Single-cell crop; bone marrow smear; 250×250 px:
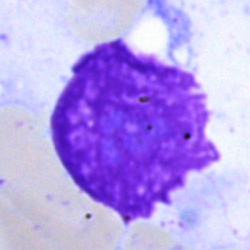

Artefact.